Bone marrow aspirate smear.
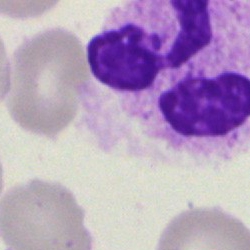

Q: What is shown here?
A: Artifact.